Bone marrow smear · 250 by 250 pixels:
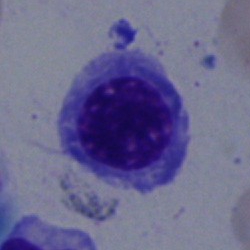

The cell type is nucleated red blood cell.